Bone marrow smear.
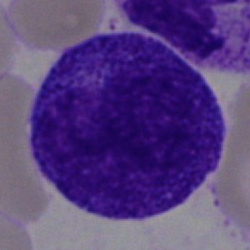 Promyelocyte.